Bone marrow smear. Image size 250×250:
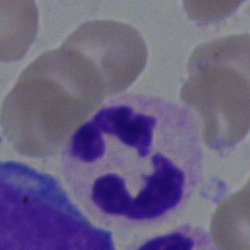A segmented neutrophil.